Bone marrow aspirate smear. 40× oil immersion: 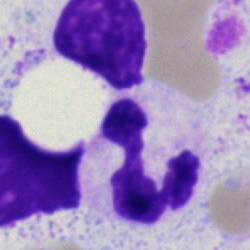 Impression → neutrophil (segmented).